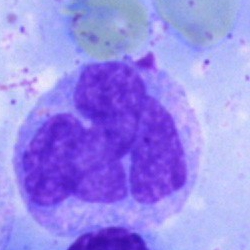

This is a monocyte.